Bone marrow smear; May-Grünwald-Giemsa/Pappenheim stain: 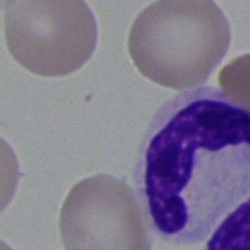

This is a polymorphonuclear neutrophil.